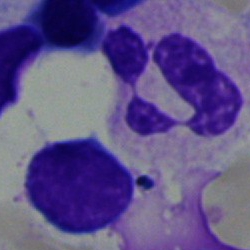

Morphology → polymorphonuclear neutrophil.